Brightfield, 40× oil-immersion objective; bone marrow smear: 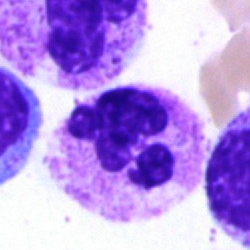Showing a segmented neutrophil.